Brightfield, 40× oil-immersion objective. Bone marrow aspirate smear: 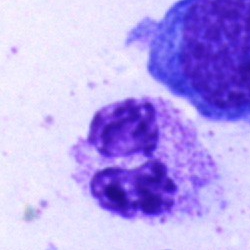 A segmented neutrophil.